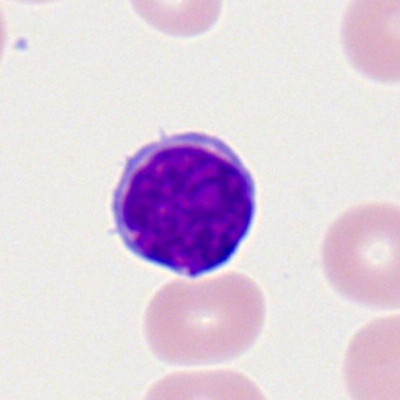

This is a lymphocyte.